Bone marrow aspirate smear — 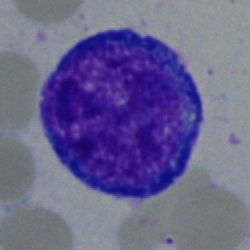Morphological class: proerythroblast.